40× objective, oil immersion · bone marrow aspirate smear · May-Grünwald-Giemsa stain: 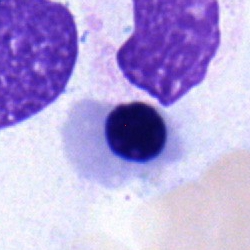Morphology consistent with an erythroblast.